Peripheral blood smear:
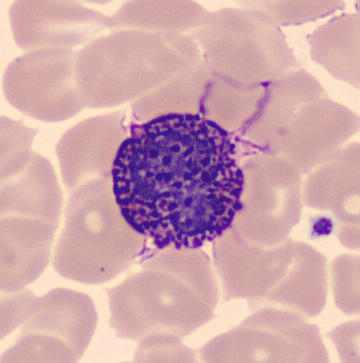 A basophil.